40× oil immersion; bone marrow smear.
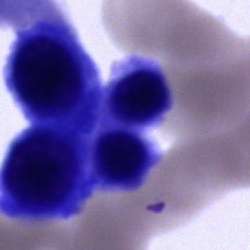Unidentifiable cell.